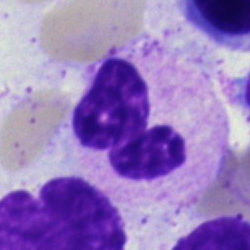

Cell type: segmented neutrophil.